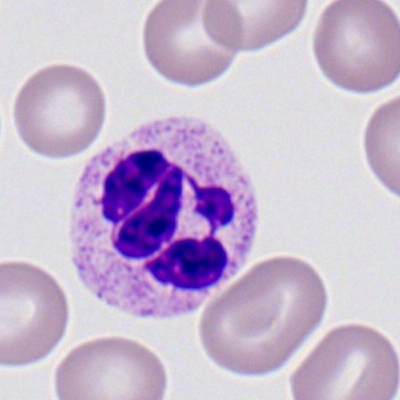
Specimen: peripheral blood smear.
Cell: segmented neutrophil.
Lineage: myeloid.